Peripheral blood film.
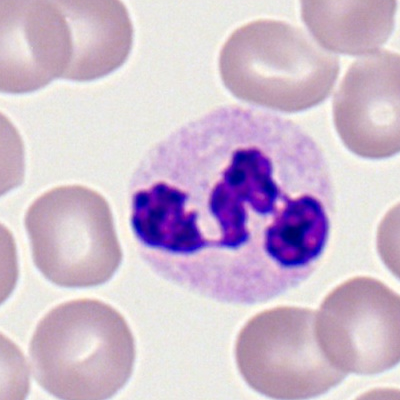Q: What cell is this?
A: Polymorphonuclear neutrophil.